Bone marrow aspirate smear
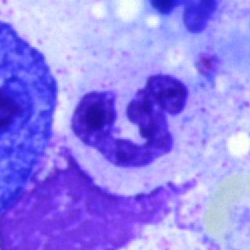
Cell = neutrophil (segmented).